250 by 250 pixels · bone marrow aspirate smear · MGG-stained:
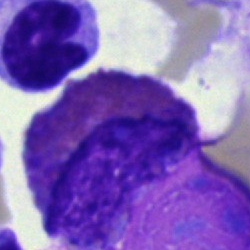

Specimen: bone marrow smear.
Cell type: eosinophil.
Lineage: myeloid.